Bone marrow smear · 250×250 · 40× objective, oil immersion: 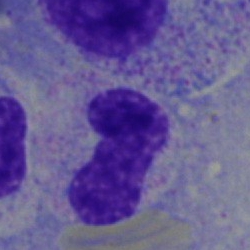
Classification: band neutrophil.